Peripheral blood smear. Single-cell crop.
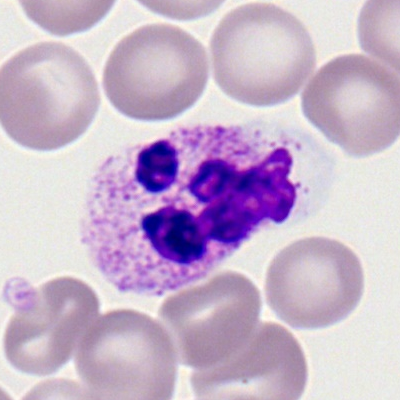

Morphology consistent with a segmented neutrophil.